Bone marrow smear:
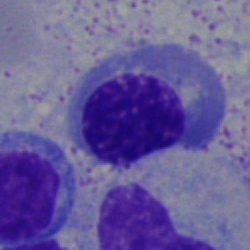

Morphology — erythroblast.